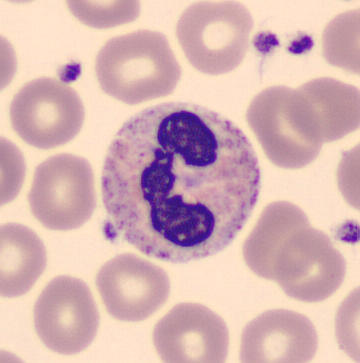The morphological class is stab cell.